Bone marrow smear:
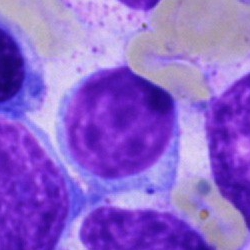 The cell shown is a lymphocyte.